Bone marrow smear. May-Grünwald-Giemsa/Pappenheim stain. Single-cell crop — 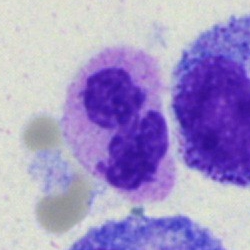

Q: What type of cell is this?
A: A neutrophil (segmented).